Bone marrow aspirate smear — 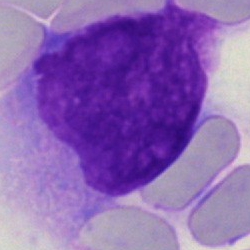 Q: What is shown here?
A: This is an artifact.